Bone marrow smear — 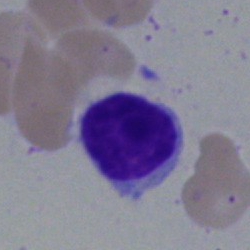 The cell shown is a lymphocyte.